Bone marrow smear; brightfield, 40× oil-immersion objective:
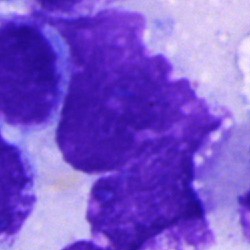

Specimen: bone marrow aspirate smear.
Cell: artefact.